400 by 400 pixels · peripheral blood smear.
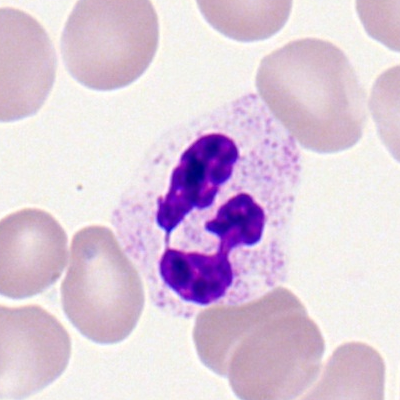Q: What is the morphological classification of this cell?
A: This is a segmented neutrophil.